Bone marrow smear: 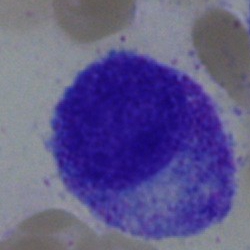
Specimen: bone marrow aspirate smear.
Classification: myelocyte.
Lineage: myeloid.